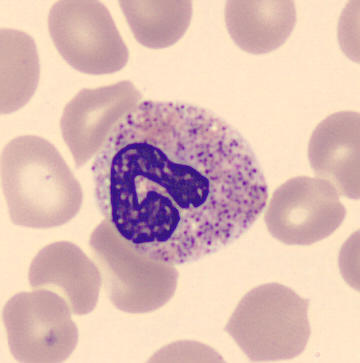Q: What cell is this?
A: A band-form neutrophil.

Image: Peripheral blood film.